Brightfield, 40× oil-immersion objective; bone marrow smear
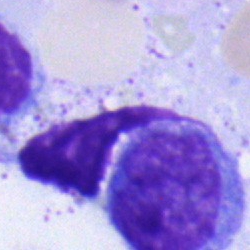 Morphology — monocyte.